Bone marrow smear. Single-cell crop
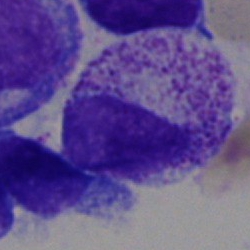Cell type: myelocyte.